Bone marrow smear. Brightfield, 40× oil-immersion objective: 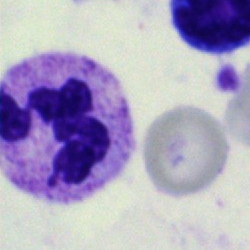 Morphological class: neutrophil (segmented).